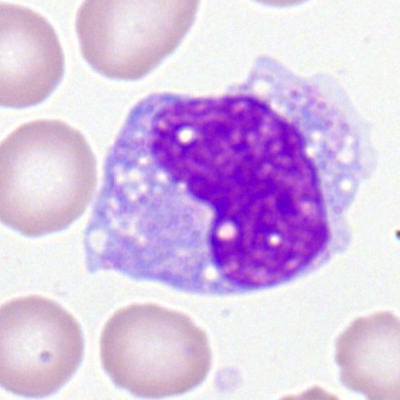Morphology → monocyte.